250 by 250 pixels · bone marrow aspirate smear: 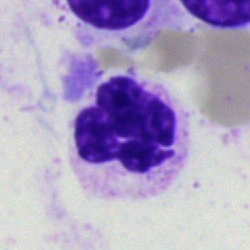

Q: What type of cell is this?
A: This is a polymorphonuclear neutrophil.